Bone marrow aspirate smear
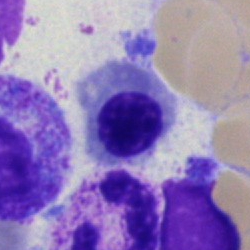

Cell at the center identified as a normoblast.